Pappenheim-stained · bone marrow aspirate smear · 40× objective, oil immersion:
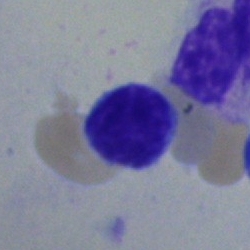

Morphology → lymphocyte.